Bone marrow smear: 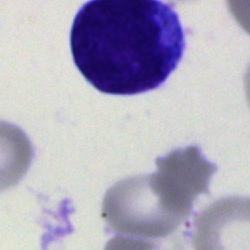

Classification: blast.